Peripheral blood smear · 360 by 363 pixels · field centered on one cell.
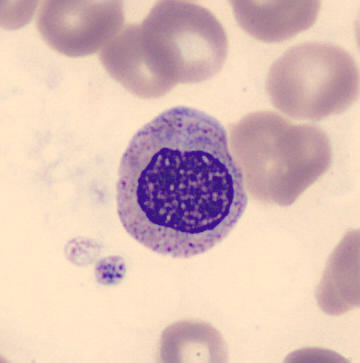Morphology — myelocyte.